Bone marrow smear; MGG-stained; cropped around one cell: 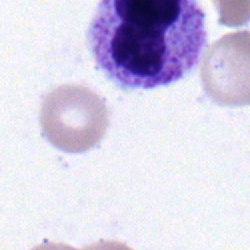 Impression — band-form neutrophil.